Bone marrow smear
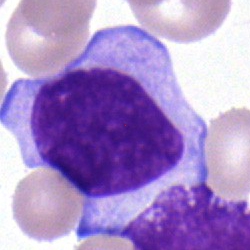
A lymphocyte.